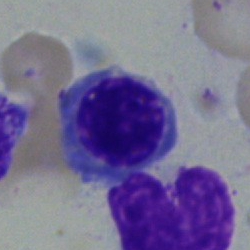
Morphology → nucleated red cell.